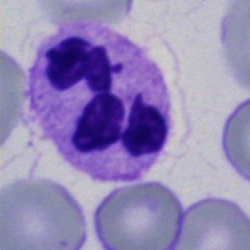 Cell — segmented neutrophil.